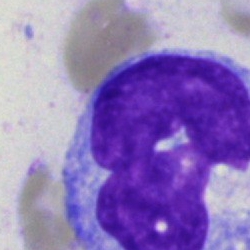Bone marrow aspirate smear, cell at the center — monocyte.